Bone marrow aspirate smear: 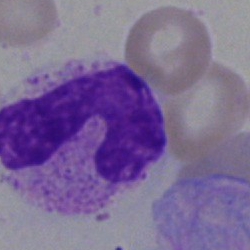

Q: What cell is this?
A: It is a band neutrophil.